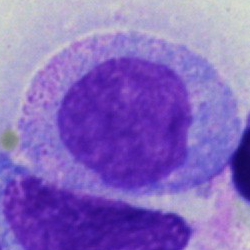 Cell: promyelocyte.